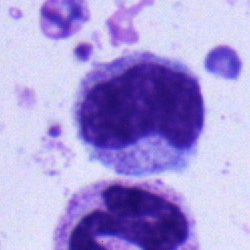

Morphology consistent with a band neutrophil.